May-Grünwald-Giemsa stain. Brightfield microscopy, 40× oil immersion. Bone marrow smear.
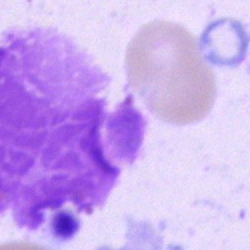

Classification — artefact.